Field centered on one cell · peripheral blood film
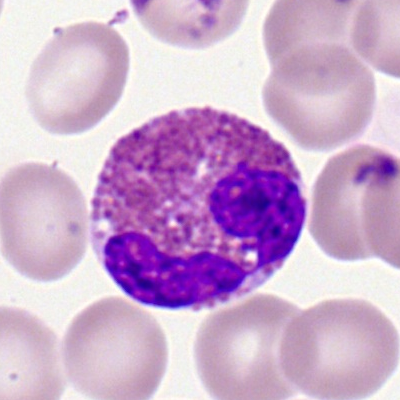

Morphological class = eosinophil.